Peripheral blood film:
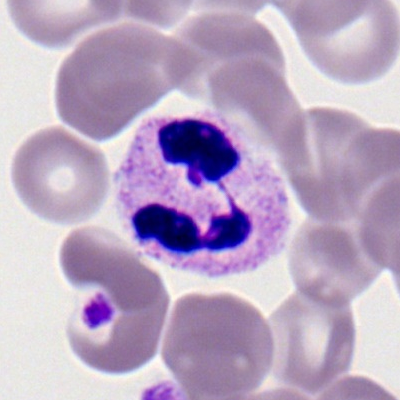
Showing a neutrophil (segmented).